Bone marrow smear:
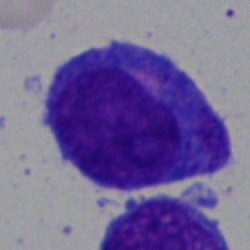The morphological class is promyelocyte.